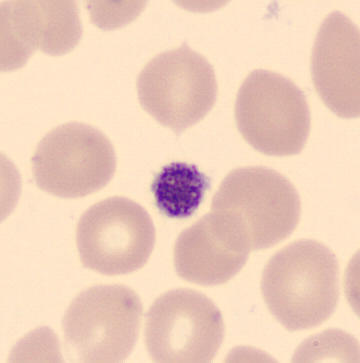

Platelet (thrombocyte).
Acquisition: Peripheral blood smear; 360 by 363 pixels; May-Grünwald-Giemsa-stained.